Bone marrow smear: 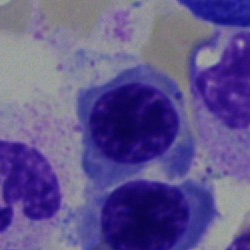Morphology consistent with an erythroblast.